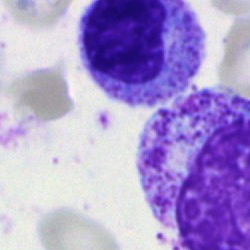
Specimen: bone marrow aspirate smear.
Cell: progranulocyte.